Image size 250×250 · cell of interest centered in the field · bone marrow smear.
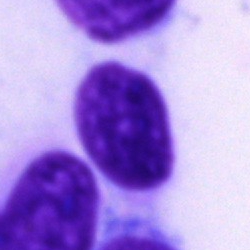 Cell type: unidentifiable cell.